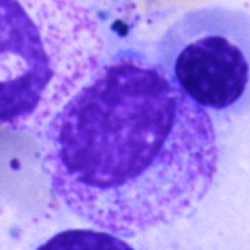Specimen: bone marrow smear.
Classification: myelocyte.
Lineage: myeloid.